Peripheral blood film; 100× objective, oil immersion
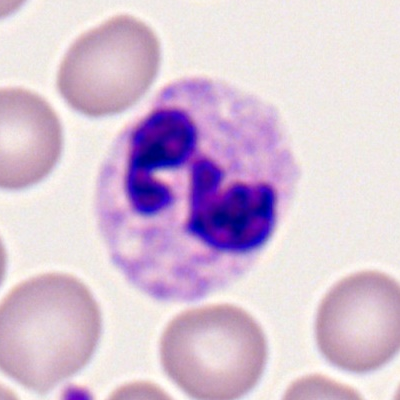The cell type is neutrophil (segmented).